Peripheral blood smear. Romanowsky-stained: 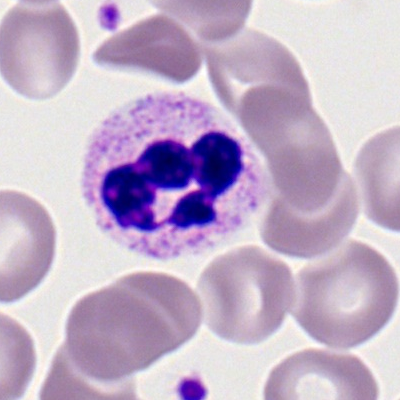

Morphology consistent with a segmented neutrophil.